Bone marrow smear
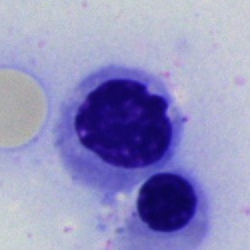
Erythroblast.